Bone marrow smear:
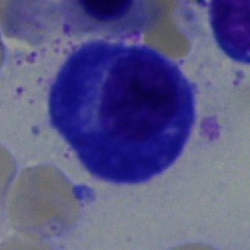

Classification = plasmacyte.